Bone marrow smear.
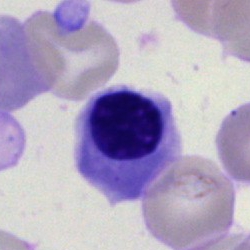

Showing an erythroblast.